May-Grünwald-Giemsa/Pappenheim stain; bone marrow aspirate smear; field centered on one cell: 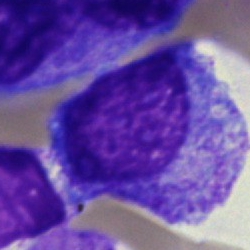

Impression → promyelocyte.